Bone marrow aspirate smear — 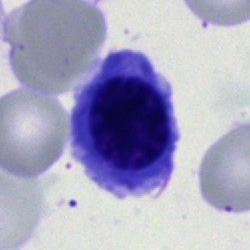
Morphological class = normoblast.